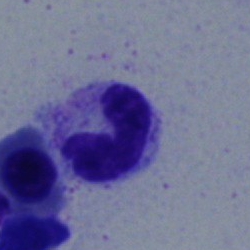 Stab cell.